Bone marrow aspirate smear:
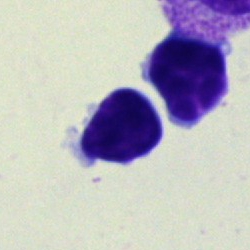Classification — lymphocyte.